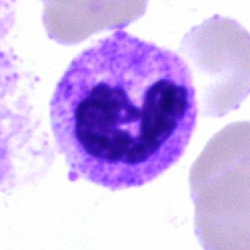
Cell type: polymorphonuclear neutrophil.